Bone marrow smear; field centered on one cell: 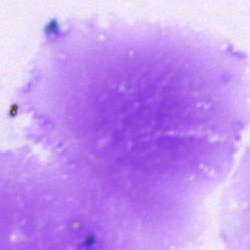Cell — artifact.